100× objective, oil immersion; peripheral blood film — 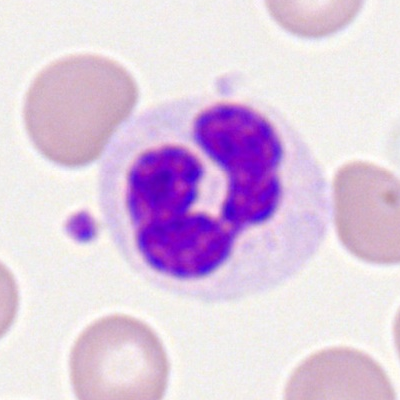
Showing a neutrophil (segmented).